Peripheral blood smear.
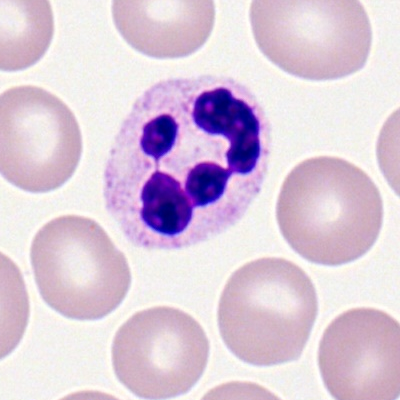Morphology consistent with a polymorphonuclear neutrophil.